Bone marrow aspirate smear:
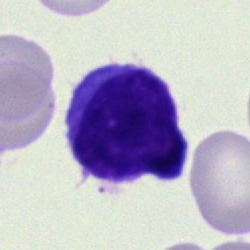 Impression → lymphocyte.